250 by 250 pixels; bone marrow smear.
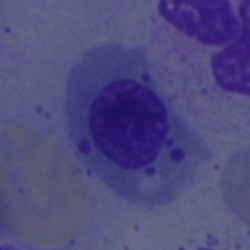The classification is nucleated red blood cell.